40× objective, oil immersion. Bone marrow aspirate smear
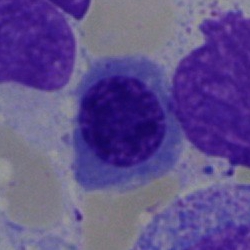 Showing a nucleated red cell.